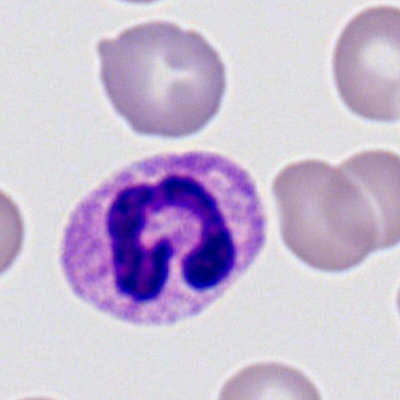
Showing a neutrophil (segmented).